Bone marrow smear; brightfield, 40× oil-immersion objective:
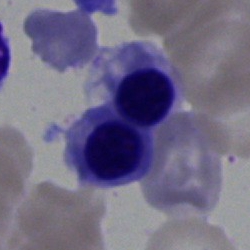

Q: Which cell type is shown here?
A: It is a nucleated red blood cell.